Bone marrow smear; 250×250 px; cell of interest centered in the field: 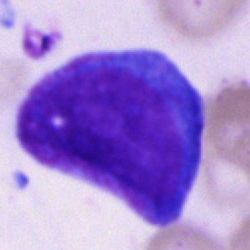Specimen: bone marrow aspirate smear.
Cell: blast cell.